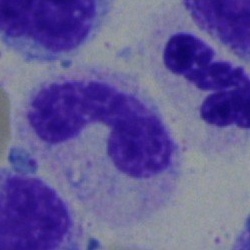Specimen: bone marrow aspirate smear.
Cell type: stab cell.
Lineage: myeloid.